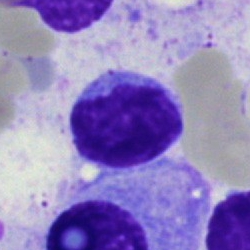

The morphological class is lymphocyte.